Bone marrow smear · image size 250×250:
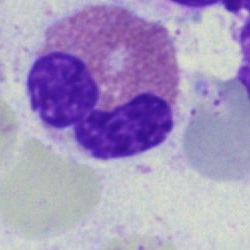Morphology — eosinophilic granulocyte.